M8 digital microscope (Precipoint), 100× oil immersion; 400×400 px; peripheral blood film:
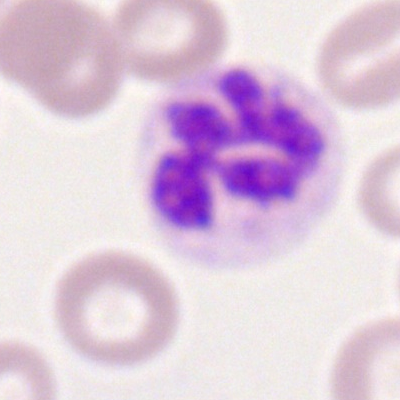

The cell shown is a neutrophil (segmented).